Brightfield microscopy, 40× oil immersion · bone marrow smear: 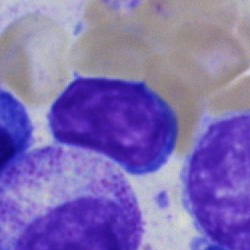Morphology consistent with a lymphocyte.